Bone marrow smear — 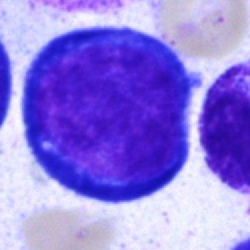 This is a proerythroblast.